Bone marrow smear: 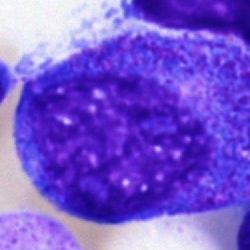
This is a progranulocyte.